Bone marrow aspirate smear:
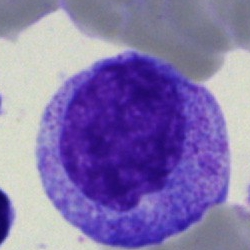 This is a promyelocyte.